Peripheral blood film: 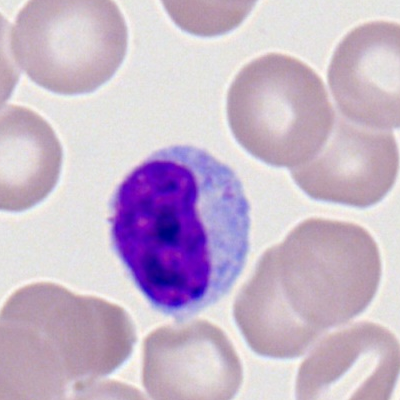

Cell — lymphocyte.